250 by 250 pixels. Bone marrow aspirate smear.
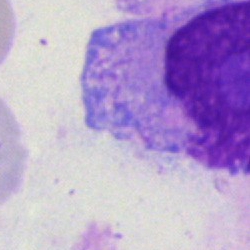

Morphology consistent with an artefact.